Bone marrow smear
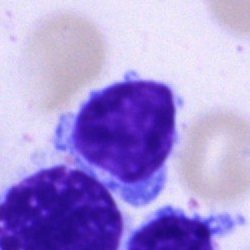 The morphological class is lymphocyte.